Bone marrow smear — 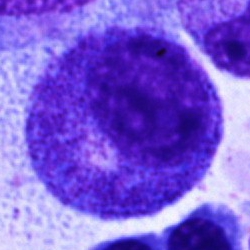 Morphological class — progranulocyte.